May-Grünwald-Giemsa stain; image size 250×250; bone marrow aspirate smear
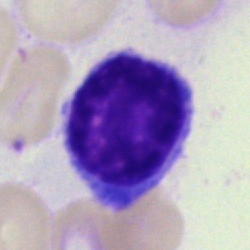The cell shown is a lymphocyte.